Image size 250×250; bone marrow aspirate smear — 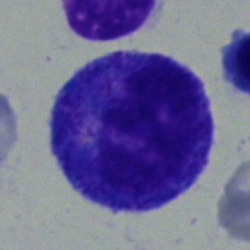

A promyelocyte.